Bone marrow aspirate smear:
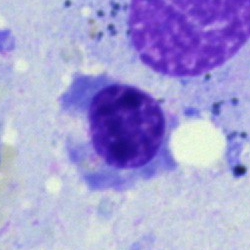Morphology — nucleated red cell.